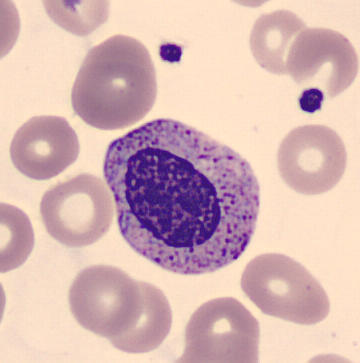

Morphological class = myelocyte. Preparation: Peripheral blood smear.